Bone marrow smear — 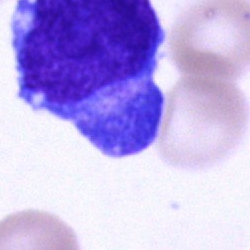
A blast cell.